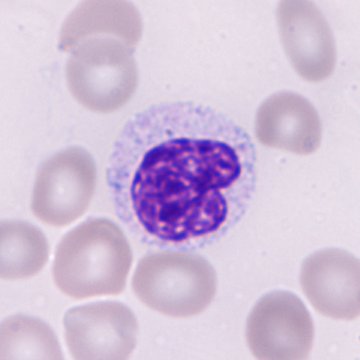
Preparation: Peripheral blood film · field centered on one cell. The cell type is immature granulocyte (promyelocyte, myelocyte or metamyelocyte).